Brightfield, 40× oil-immersion objective. Bone marrow aspirate smear. Single-cell crop: 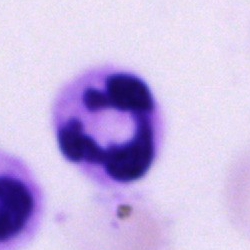The cell shown is a neutrophil (segmented).